May-Grünwald-Giemsa/Pappenheim stain · bone marrow aspirate smear: 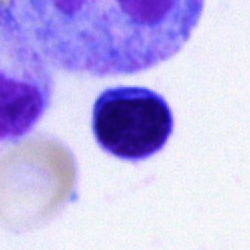

Q: What is shown here?
A: A lymphocyte.